Bone marrow smear: 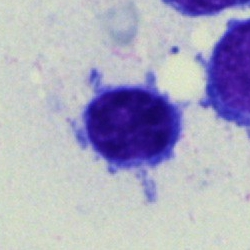 This is a lymphocyte.